Bone marrow smear · 40× objective, oil immersion
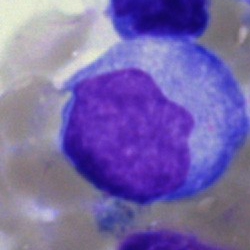Cell — blast.